Bone marrow aspirate smear. 40× oil immersion. May-Grünwald-Giemsa stain.
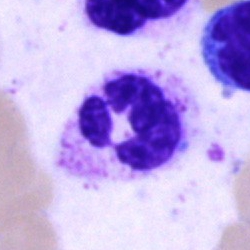
Classification: polymorphonuclear neutrophil.